Bone marrow aspirate smear — 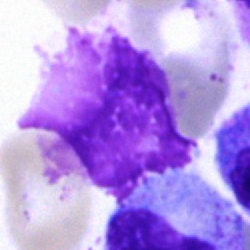 The cell shown is an artifact.